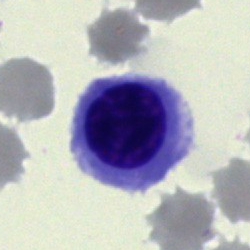

The morphological class is normoblast.